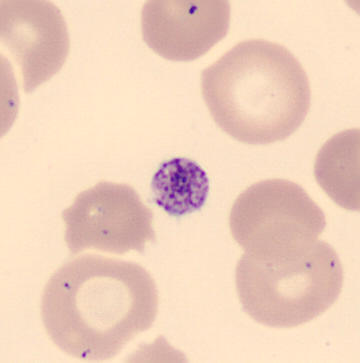 Peripheral blood smear · MGG-stained.
Morphology — platelet (thrombocyte).